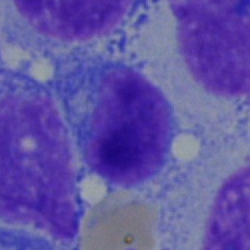
A lymphocyte on a bone marrow smear.